Bone marrow aspirate smear — 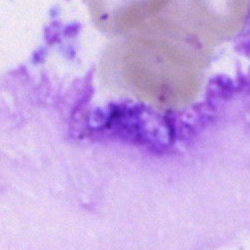Cell = artifact.